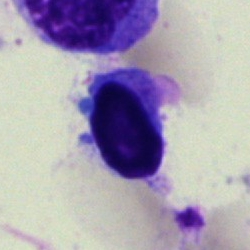The cell shown is a lymphocyte.